Bone marrow smear.
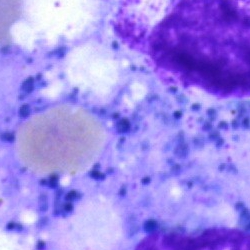Q: What is shown here?
A: It is an artifact.